Bone marrow smear: 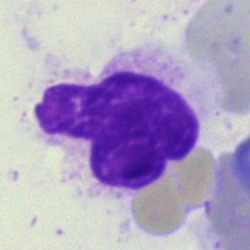Impression — artifact.